Peripheral blood film
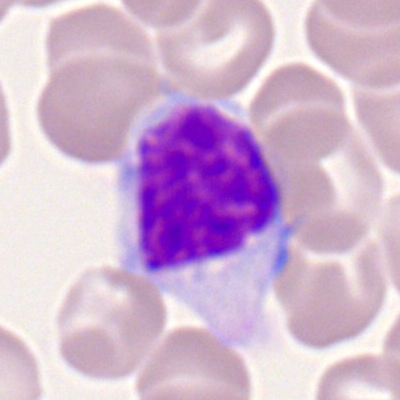

Q: What is the morphological classification of this cell?
A: Typical lymphocyte.